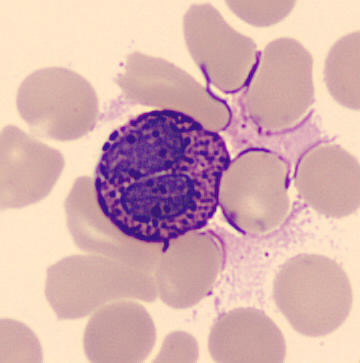
From a peripheral blood smear: a basophilic granulocyte.